Bone marrow smear.
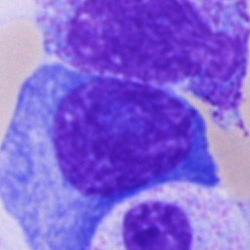
Impression → plasmacyte.